Bone marrow aspirate smear
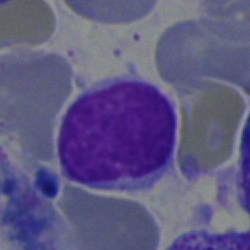 Impression → lymphocyte.